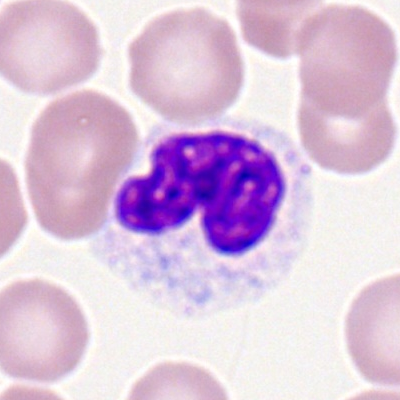 Morphology — segmented neutrophil.